Image size 250×250. Bone marrow aspirate smear:
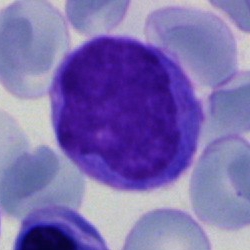
The cell is blast.